Single-cell crop. Bone marrow smear.
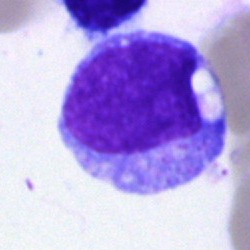

Specimen: bone marrow smear.
Cell: blast cell.